Bone marrow smear
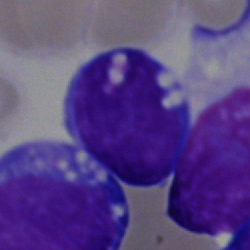

Impression — blast cell.